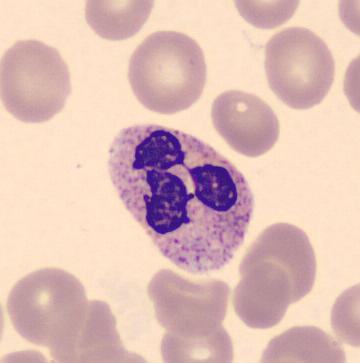

Cell = segmented neutrophil.
Image: Peripheral blood smear.